Bone marrow aspirate smear.
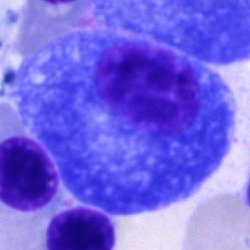
A plasma cell.